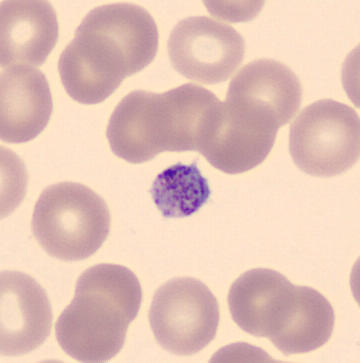Morphology consistent with a platelet.